Bone marrow smear.
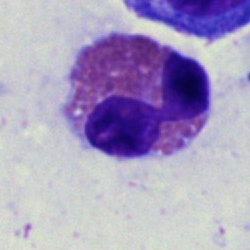 Cell at the center identified as an eosinophil.